Bone marrow smear. Pappenheim-stained
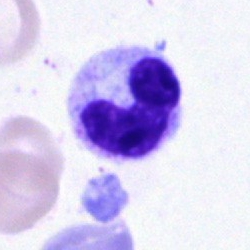Q: What is the morphological classification of this cell?
A: Stab cell.